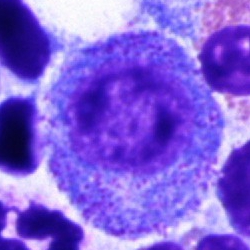

A progranulocyte on a bone marrow smear.